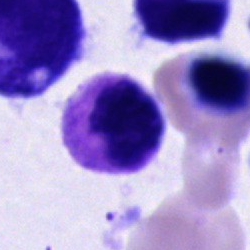
The cell shown is a neutrophil (segmented).